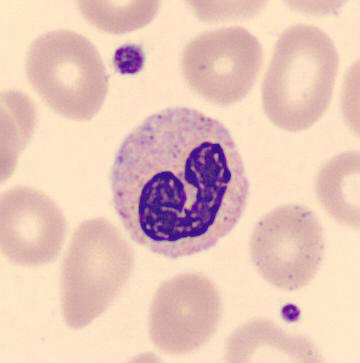This is a stab cell.

Image size 360×363. Cropped around one cell. Peripheral blood film.